Bone marrow smear
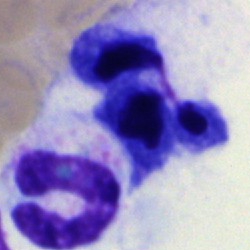

Cell at the center identified as a normoblast.